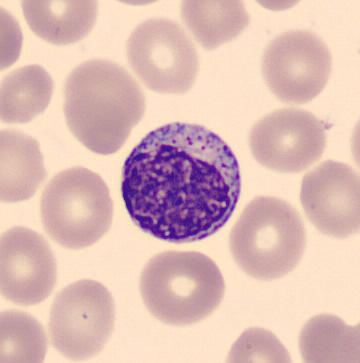

Morphological class = myelocyte.